Bone marrow aspirate smear — 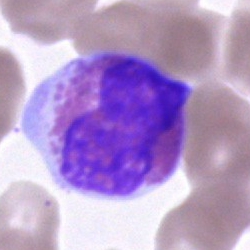 Specimen: bone marrow aspirate smear.
Morphological class: eosinophilic granulocyte.
Lineage: myeloid.